Bone marrow smear:
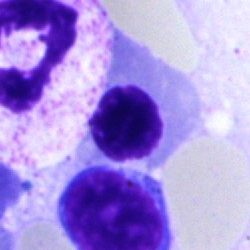
Specimen: bone marrow aspirate smear.
Morphological class: nucleated red blood cell.